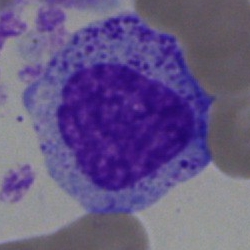
Bone marrow smear showing a band neutrophil.